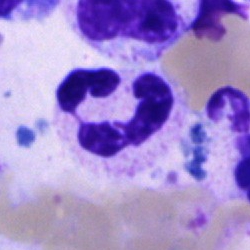
Morphology consistent with a neutrophil (segmented).